Bone marrow aspirate smear: 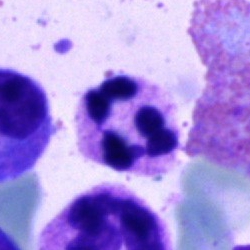
Q: Identify the cell.
A: Polymorphonuclear neutrophil.